Peripheral blood film · field centered on one cell · image size 400×400 — 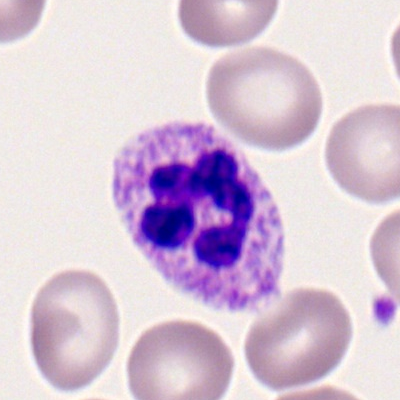
Morphology consistent with a segmented neutrophil.